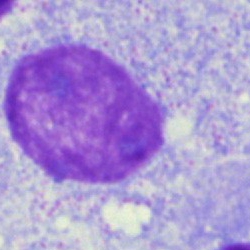

Q: What is shown here?
A: It is an artefact.